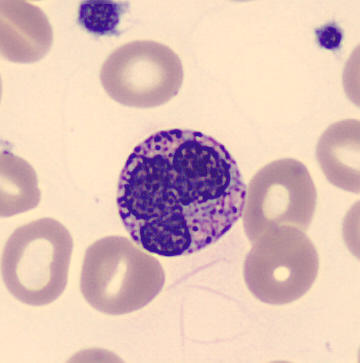Cell at the center identified as a basophilic granulocyte.